Bone marrow smear. Brightfield microscopy, 40× oil immersion. Single-cell crop
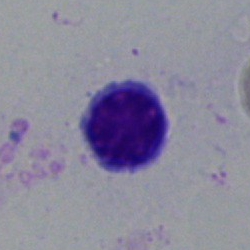
The cell type is lymphocyte.